Bone marrow aspirate smear — 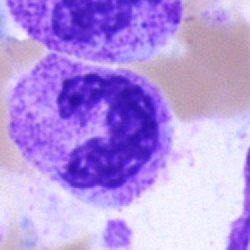 Cell at the center identified as a segmented neutrophil.